May-Grünwald-Giemsa stain. Bone marrow smear. 40× oil immersion
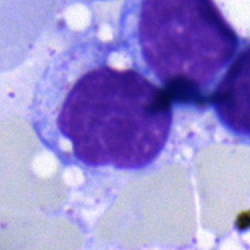 Morphological class — lymphocyte.